Bone marrow aspirate smear. May-Grünwald-Giemsa/Pappenheim stain. Field centered on one cell.
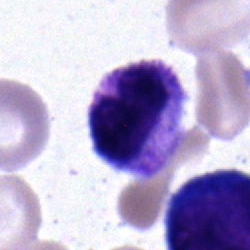Showing a neutrophil (band).